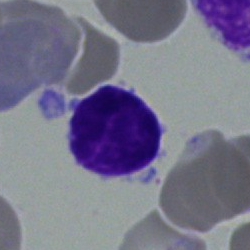Classification — lymphocyte.